Bone marrow aspirate smear. 250 by 250 pixels.
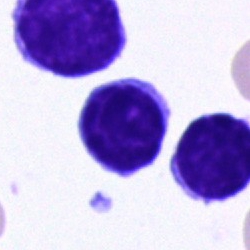A lymphocyte.